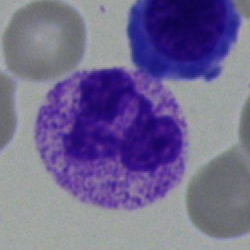Specimen: bone marrow aspirate smear.
Classification: polymorphonuclear neutrophil.
Lineage: myeloid.